Bone marrow smear. Brightfield, 40× oil-immersion objective: 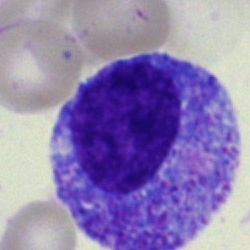
Impression — myelocyte.